Bone marrow aspirate smear; brightfield, 40× oil-immersion objective.
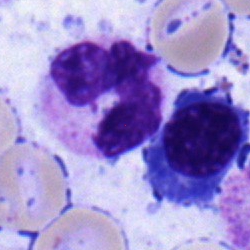Q: What cell is this?
A: A segmented neutrophil.